250×250 px. Single-cell crop. Bone marrow smear: 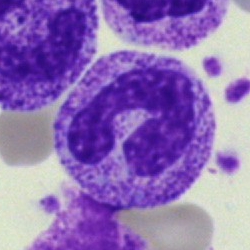Cell: neutrophil (band).